Peripheral blood film.
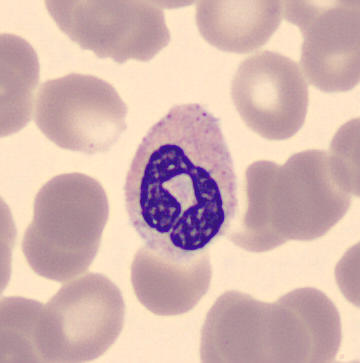
Specimen: peripheral blood film.
Cell type: band neutrophil.